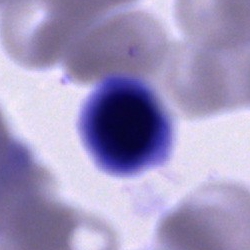
Q: What is shown here?
A: It is an artifact.